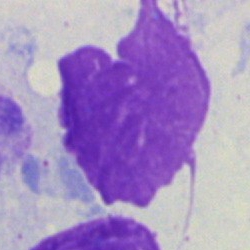
Bone marrow smear showing an artifact.